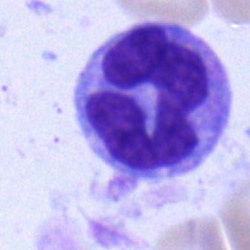The classification is monocyte.